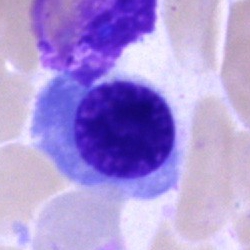

Q: Which cell type is shown here?
A: Nucleated red cell.